Bone marrow aspirate smear
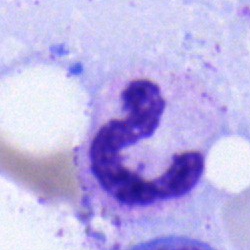 Morphological class = polymorphonuclear neutrophil.